250×250 · field centered on one cell · bone marrow smear: 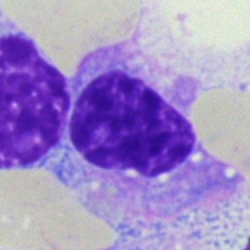
Impression → plasma cell.